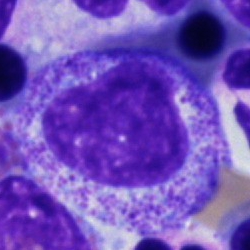 Impression — myelocyte.